250×250 px · bone marrow smear:
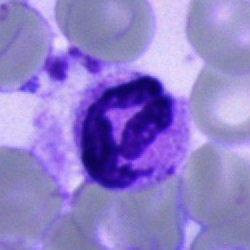This is a polymorphonuclear neutrophil.